Bone marrow aspirate smear · 250 by 250 pixels
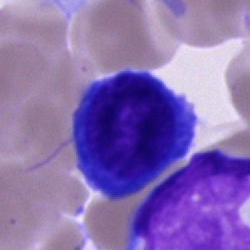 Q: What is shown here?
A: Plasmacyte.